Brightfield microscopy, 40× oil immersion. Bone marrow smear.
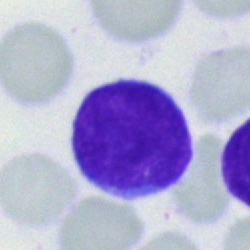

Morphology consistent with a blast cell.